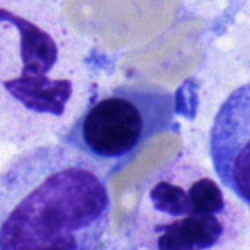

Specimen: bone marrow smear.
Morphological class: normoblast.